Bone marrow smear; image size 250×250; cropped around one cell: 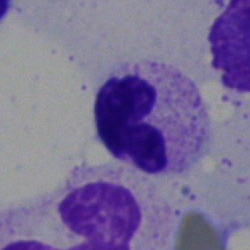
Q: Which cell type is shown here?
A: It is a neutrophil (segmented).